Bone marrow smear — 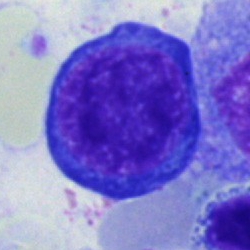
{"cell_type": "erythroblast"}